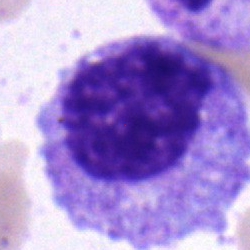 Morphological class — myelocyte.